Bone marrow smear:
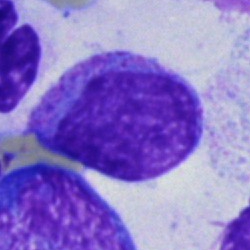 Morphology consistent with a blast.